Cell of interest centered in the field · 250×250 · bone marrow aspirate smear — 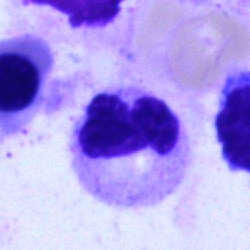Cell at the center identified as a segmented neutrophil.